Bone marrow smear. Cropped around one cell. 40× oil immersion: 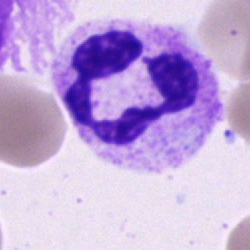
Impression — polymorphonuclear neutrophil.